Bone marrow smear.
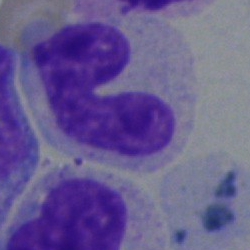 Showing a monocyte.